Bone marrow aspirate smear — 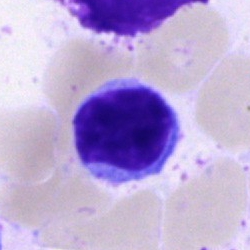Impression — lymphocyte.